Bone marrow smear
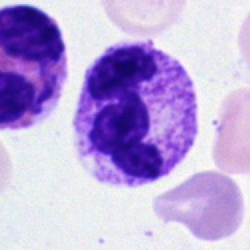

The cell shown is a polymorphonuclear neutrophil.